Bone marrow aspirate smear. Single-cell crop — 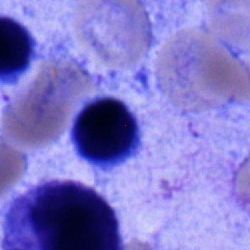 Impression — lymphocyte.